Bone marrow aspirate smear; 250 by 250 pixels
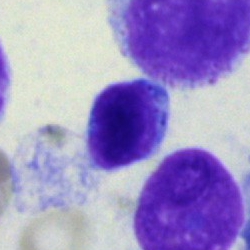Cell: lymphocyte.